Bone marrow aspirate smear — 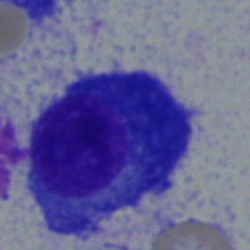

This is a plasma cell.